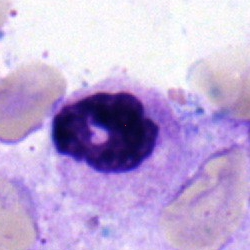Specimen: bone marrow smear.
Cell: polymorphonuclear neutrophil.
Lineage: myeloid.